May-Grünwald-Giemsa/Pappenheim stain. 40× oil immersion. Bone marrow smear:
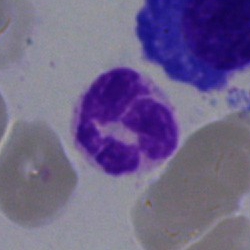
Cell type — segmented neutrophil.